Peripheral blood film
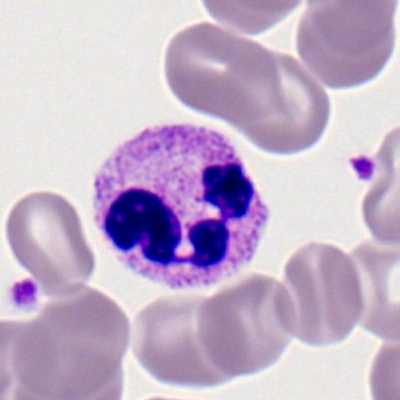
This is a polymorphonuclear neutrophil.